Field centered on one cell · bone marrow smear
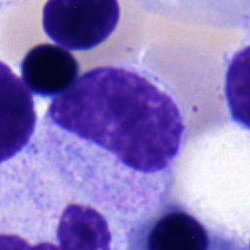Specimen: bone marrow smear.
Cell type: myelocyte.
Lineage: myeloid.